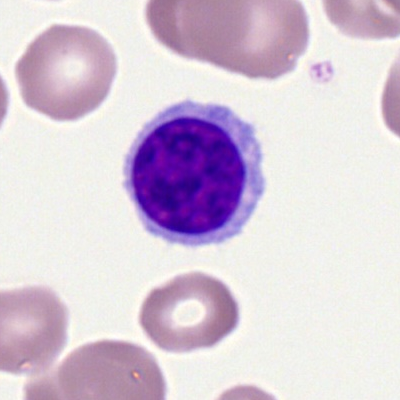 {"cell_type": "typical lymphocyte"}